Bone marrow aspirate smear — 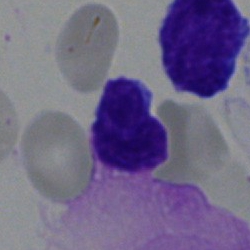Classification: lymphocyte.